May-Grünwald-Giemsa stain; bone marrow aspirate smear.
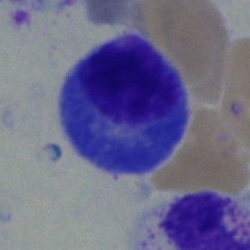
Classification — plasmacyte.